Bone marrow aspirate smear — 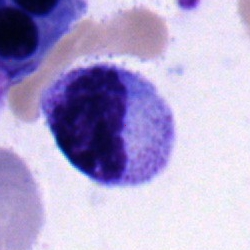

Q: Identify the cell.
A: Myelocyte.